Image size 250×250. Bone marrow aspirate smear: 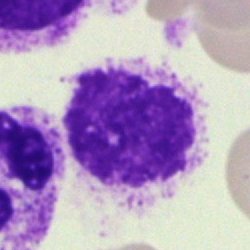
{"cell_type": "artefact"}